Bone marrow aspirate smear
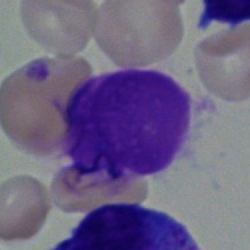

Cell at the center identified as an artifact.